Romanowsky-type stain. Peripheral blood film:
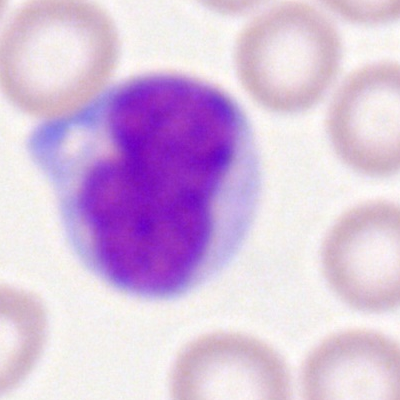 Morphological class — monocyte.